Bone marrow smear
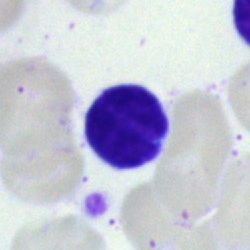
Specimen: bone marrow aspirate smear.
Cell: lymphocyte.
Lineage: lymphoid.